Bone marrow aspirate smear — 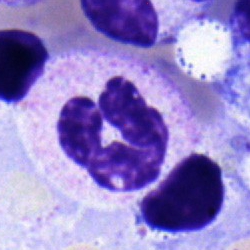 Cell type — segmented neutrophil.